Bone marrow aspirate smear. Brightfield microscopy, 40× oil immersion. Cropped around one cell
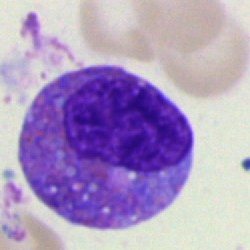Morphological class: eosinophilic granulocyte.